40× oil immersion · 250×250 px · bone marrow aspirate smear:
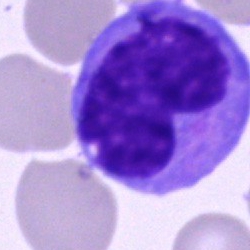

Morphological class: monocyte.